250×250 px · bone marrow smear · 40× oil immersion:
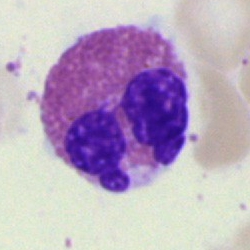Cell at the center identified as an eosinophilic granulocyte.